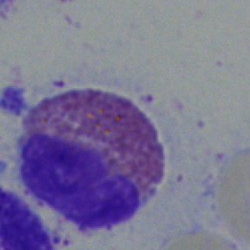 Specimen: bone marrow aspirate smear.
Classification: eosinophil.
Lineage: myeloid.